Bone marrow aspirate smear:
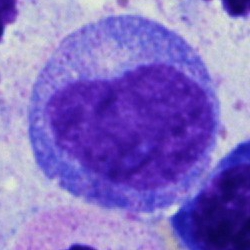Specimen: bone marrow aspirate smear.
Classification: progranulocyte.